Peripheral blood film · 400×400 — 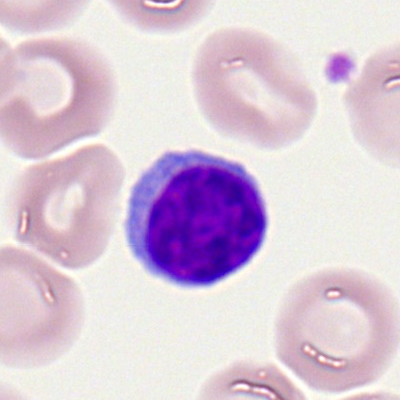

Cell type — lymphocyte.